Bone marrow smear. 40× oil immersion
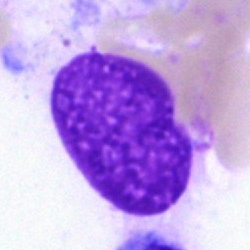Morphology — artifact.